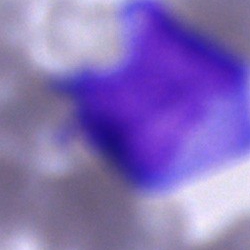 Specimen: bone marrow aspirate smear.
Cell: unidentifiable cell.